Bone marrow aspirate smear; image size 250×250:
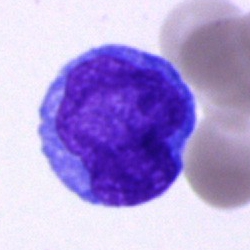
The morphological class is blast.